Bone marrow aspirate smear · field centered on one cell · May-Grünwald-Giemsa stain: 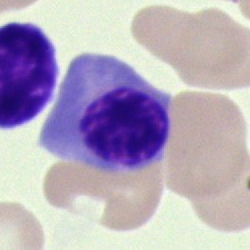 Morphology consistent with a normoblast.